Cell of interest centered in the field; peripheral blood film; 400×400 px
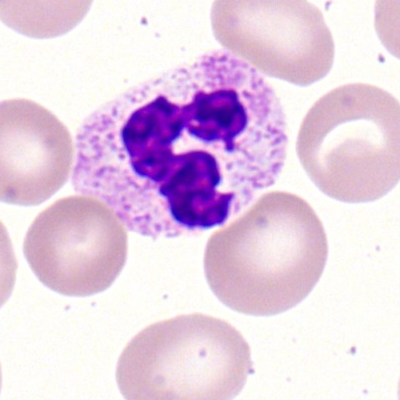Showing a neutrophil (segmented).